Peripheral blood film:
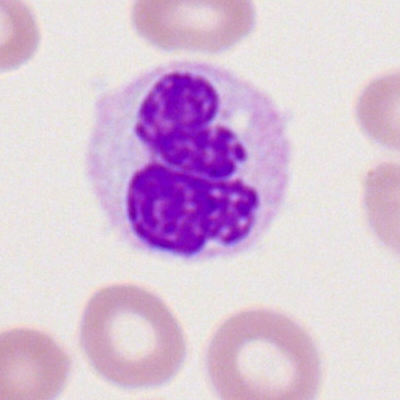Q: What cell is this?
A: Monocyte.